Peripheral blood film.
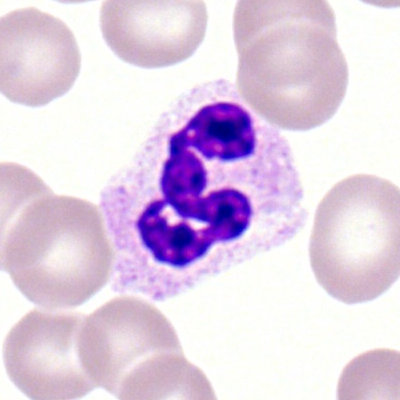

The cell type is neutrophil (segmented).